Peripheral blood smear.
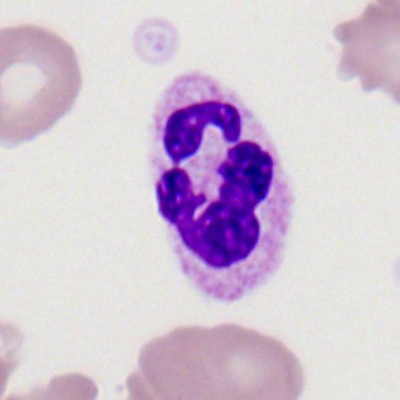A neutrophil (segmented).